May-Grünwald-Giemsa stain · bone marrow smear
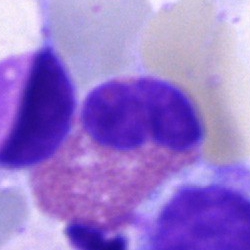 Q: What is shown here?
A: An eosinophilic granulocyte.